Bone marrow aspirate smear: 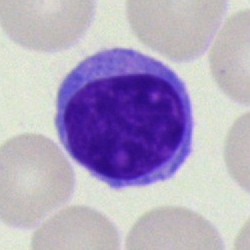 Cell at the center identified as a lymphocyte.